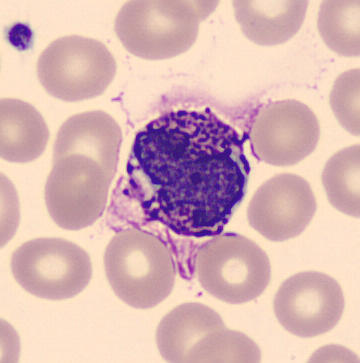Showing a basophilic granulocyte.
Peripheral blood smear.